Bone marrow aspirate smear.
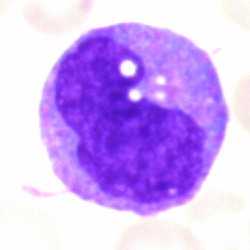A monocyte.